Bone marrow smear
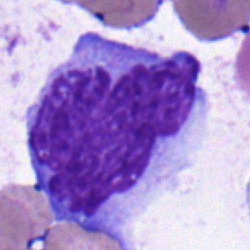{"cell_type": "monocyte"}